Bone marrow smear:
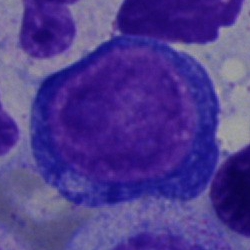 The cell shown is a proerythroblast.